Bone marrow smear; brightfield, 40× oil-immersion objective.
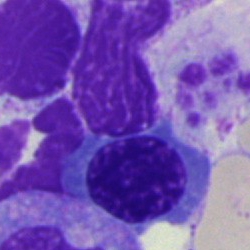

Morphology consistent with an erythroblast.